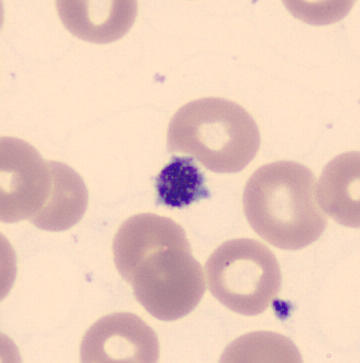
Identified as a platelet.